Bone marrow smear · Pappenheim-stained:
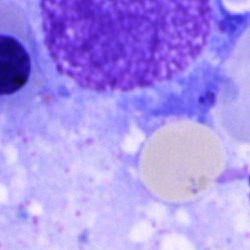Specimen: bone marrow aspirate smear.
Morphological class: artefact.